Bone marrow aspirate smear. Image size 250×250
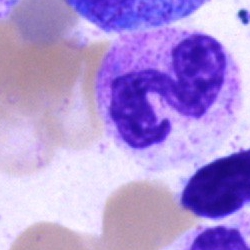
Q: What cell is this?
A: Segmented neutrophil.